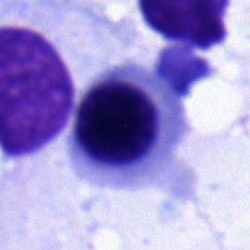 {"cell_type": "nucleated red blood cell", "lineage": "erythroid"}